Field centered on one cell. Bone marrow aspirate smear: 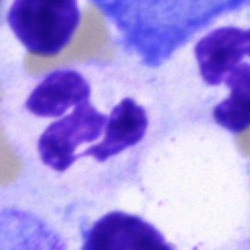

Cell type: segmented neutrophil.